Pappenheim-stained · bone marrow smear
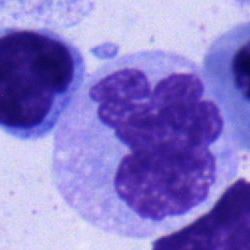Q: What is the morphological classification of this cell?
A: It is a monocyte.